Cropped around one cell. Image size 250×250. Bone marrow aspirate smear: 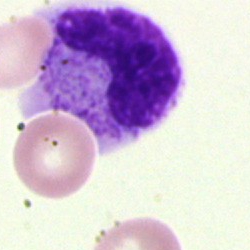Specimen: bone marrow smear.
Classification: band neutrophil.
Lineage: myeloid.